250×250 px. Single-cell crop. Bone marrow aspirate smear: 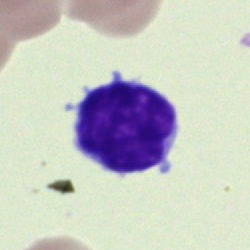
Q: Identify the cell.
A: A lymphocyte.